May-Grünwald-Giemsa/Pappenheim stain; bone marrow aspirate smear:
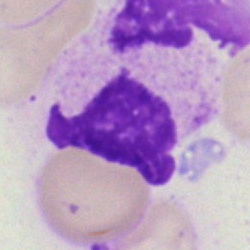

Cell at the center identified as an artefact.